Image size 250×250 · bone marrow aspirate smear — 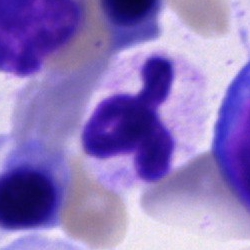Cell type = segmented neutrophil.